Bone marrow aspirate smear:
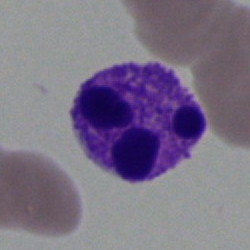

Q: What is shown here?
A: Artifact.